Bone marrow smear · 250×250 — 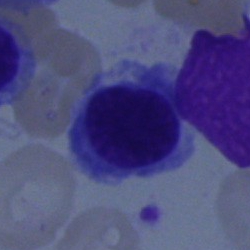

Classification — nucleated red cell.